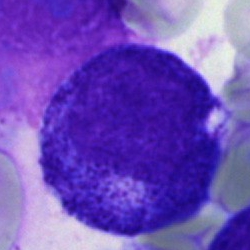
Single-cell crop from a bone marrow smear: promyelocyte.